Bone marrow aspirate smear:
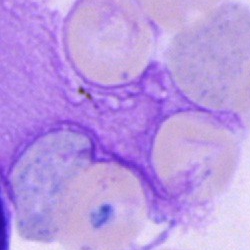

An artefact.